Bone marrow aspirate smear.
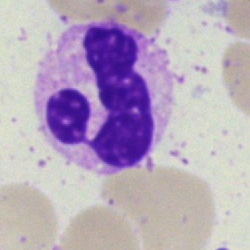
Q: What is the morphological classification of this cell?
A: A segmented neutrophil.